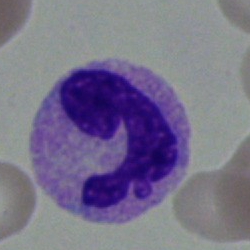
Morphological class = segmented neutrophil.